Bone marrow aspirate smear: 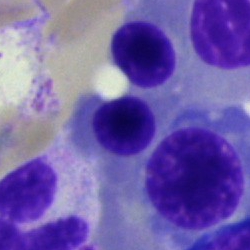
Morphology — normoblast.